Bone marrow aspirate smear — 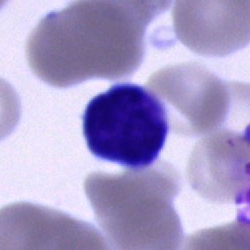
Cell at the center identified as a lymphocyte.